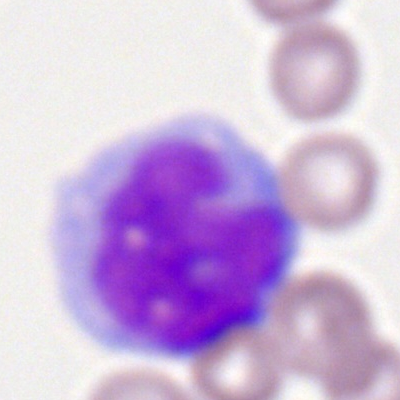
Specimen: peripheral blood film.
Classification: monocyte.